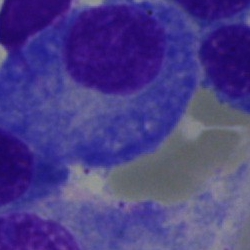

Q: Identify the cell.
A: A plasmacyte.